Bone marrow aspirate smear
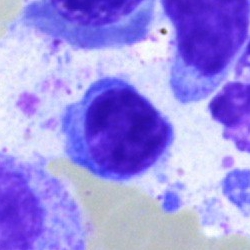
Showing a lymphocyte.